Bone marrow aspirate smear; single-cell crop — 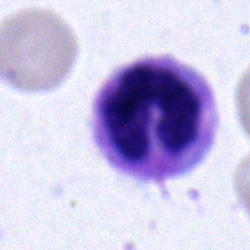

Specimen: bone marrow smear.
Morphological class: polymorphonuclear neutrophil.